Brightfield microscopy, 40× oil immersion · bone marrow aspirate smear: 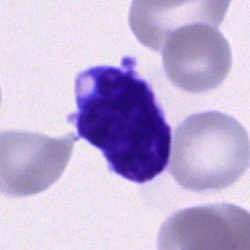
Cell type: blast.